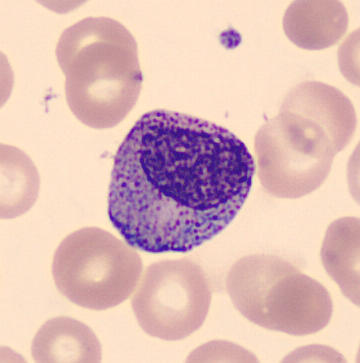Q: What is shown here?
A: Myelocyte.

Peripheral blood smear.